Cropped around one cell. Bone marrow smear.
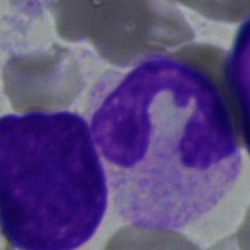Cell type: band neutrophil.